Single-cell crop; bone marrow smear — 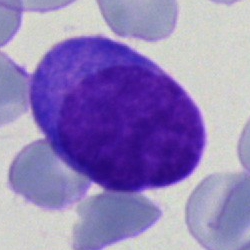
Blast.